Bone marrow smear · May-Grünwald-Giemsa/Pappenheim stain — 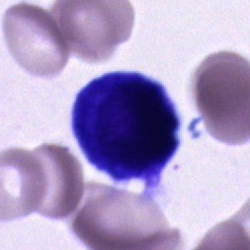Unidentifiable cell.